Field centered on one cell; bone marrow aspirate smear; 40× oil immersion: 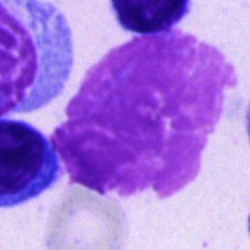Q: What is shown here?
A: Artefact.